Peripheral blood film.
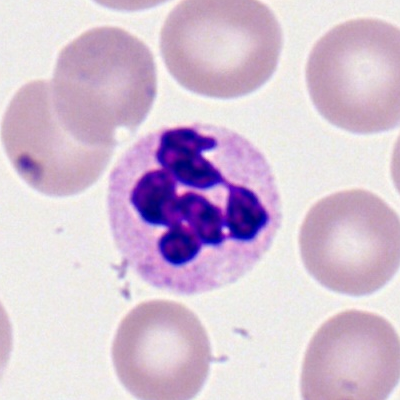
Q: What type of cell is this?
A: This is a neutrophil (segmented).